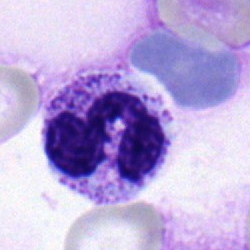Showing a neutrophil (segmented).